Bone marrow smear.
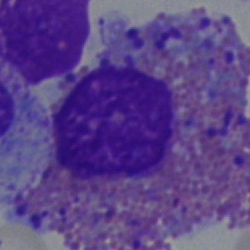

Eosinophil.